Cell of interest centered in the field. Bone marrow smear:
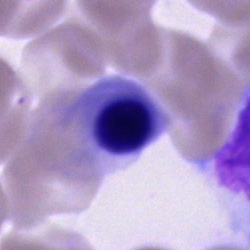Cell at the center identified as an erythroblast.